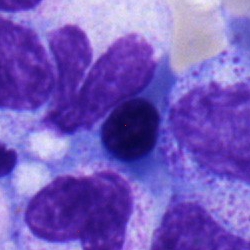
Q: What cell is this?
A: Erythroblast.